Bone marrow aspirate smear — 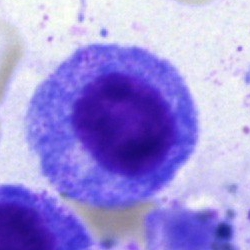 Morphology consistent with a myelocyte.